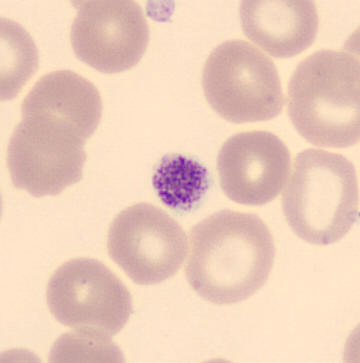Morphological class = platelet (thrombocyte).